Bone marrow aspirate smear
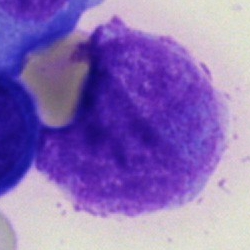Q: What is shown here?
A: This is an artifact.